Bone marrow smear · field centered on one cell — 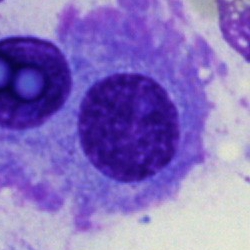Morphology — plasmacyte.